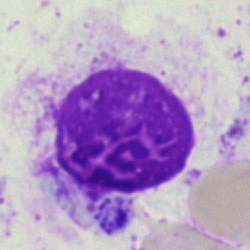
Classification — artefact.